Bone marrow aspirate smear: 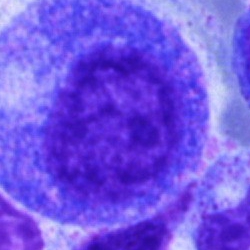 Showing a promyelocyte.